Bone marrow aspirate smear.
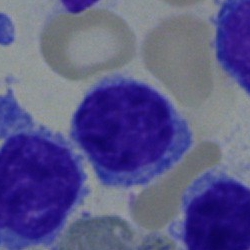Q: What cell is this?
A: A lymphocyte.